Pappenheim-stained. Bone marrow aspirate smear. Field centered on one cell:
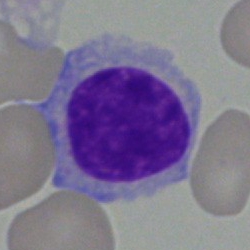

Cell = lymphocyte.